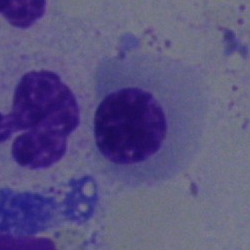Cell type: nucleated red cell.